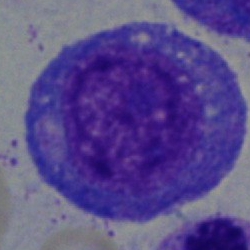 Morphological class — promyelocyte.